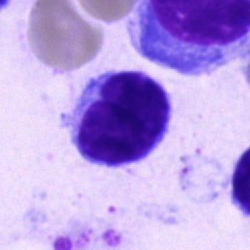 Lymphocyte.